Peripheral blood film
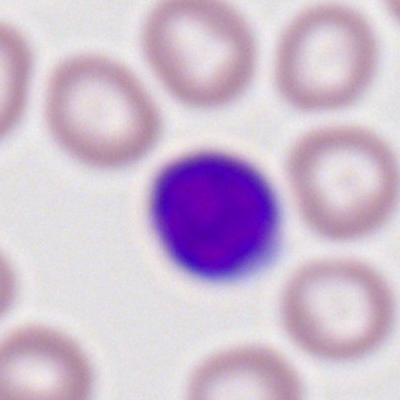Morphology consistent with a typical lymphocyte.